Bone marrow smear
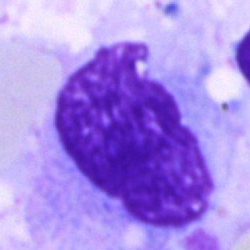 Morphology — artifact.